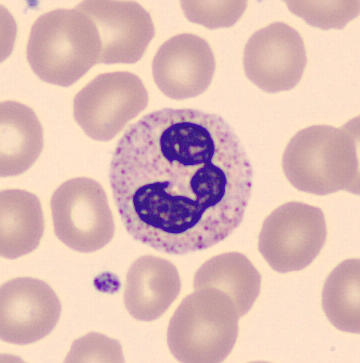 Morphology → segmented neutrophil.